Bone marrow smear:
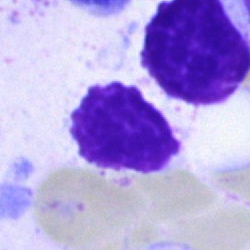 This is an artefact.